Peripheral blood smear: 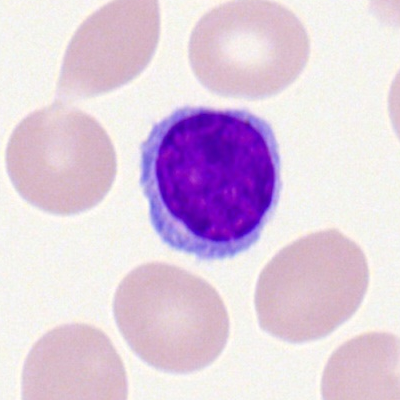
Q: What cell is this?
A: Lymphocyte.